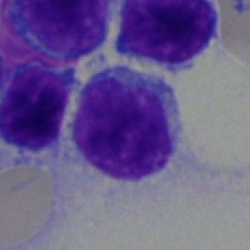 Q: What cell is this?
A: This is a lymphocyte.